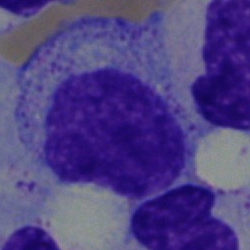

Specimen: bone marrow smear.
Cell: myelocyte.